Peripheral blood smear:
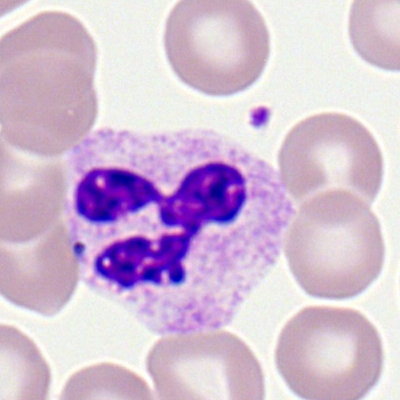 Morphology — segmented neutrophil.